Pappenheim-stained. Bone marrow aspirate smear — 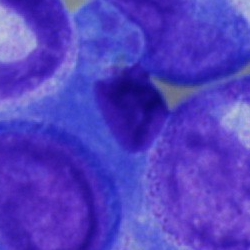

{"cell_type": "unidentifiable cell"}